Bone marrow smear · brightfield microscopy, 40× oil immersion · single-cell crop
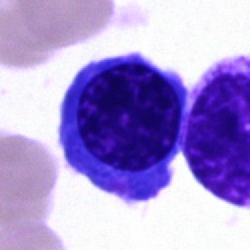
Specimen: bone marrow aspirate smear.
Classification: normoblast.
Lineage: erythroid.